100× oil immersion. Image size 400×400. Peripheral blood smear — 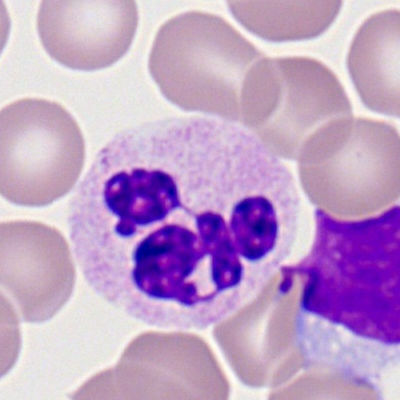

The cell shown is a neutrophil (segmented).